250×250 px; cropped around one cell; bone marrow aspirate smear
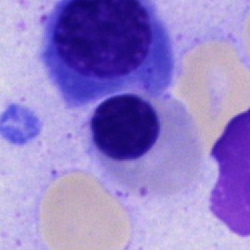
Nucleated red cell.